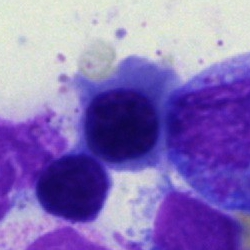
Bone marrow smear showing a normoblast.